Romanowsky stain. Peripheral blood film
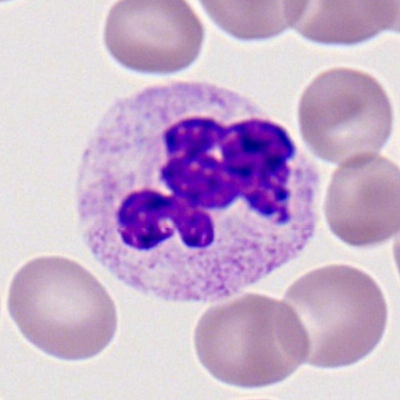 {"cell_type": "segmented neutrophil"}